Cell of interest centered in the field. Peripheral blood smear.
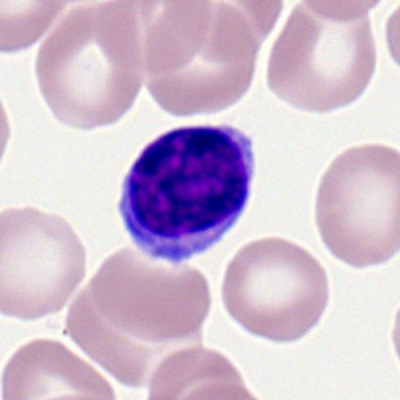 Classification = lymphocyte.